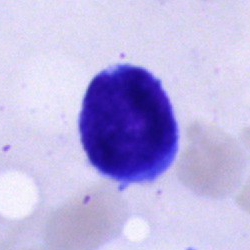 {"cell_type": "lymphocyte", "lineage": "lymphoid"}